May-Grünwald-Giemsa stain; bone marrow smear.
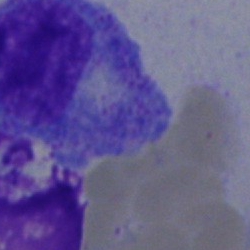
The classification is promyelocyte.